Bone marrow aspirate smear. May-Grünwald-Giemsa/Pappenheim stain
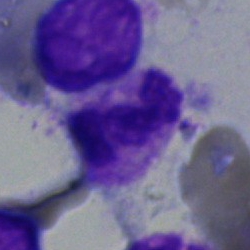Showing a polymorphonuclear neutrophil.